Image size 250×250 · bone marrow smear · 40× objective, oil immersion.
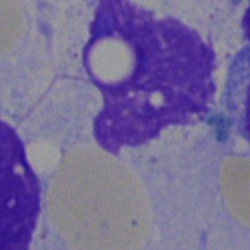
Impression → artifact.